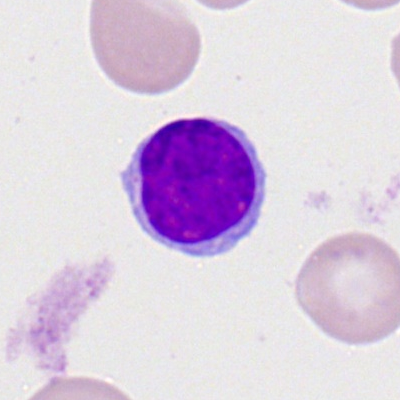
Q: What cell is this?
A: This is a lymphocyte.